250×250 px. Bone marrow aspirate smear — 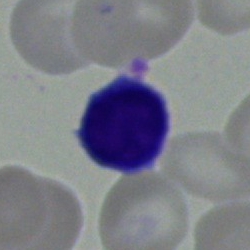
Q: What is shown here?
A: It is a lymphocyte.